Bone marrow smear
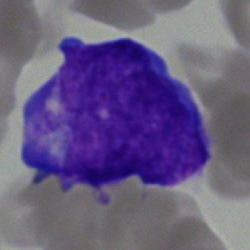Q: What cell is this?
A: Blast cell.